Peripheral blood smear; Romanowsky-stained
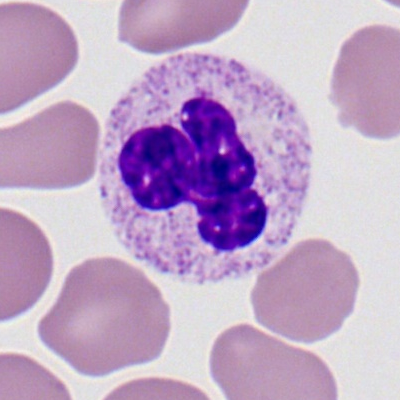
Q: Identify the cell.
A: Polymorphonuclear neutrophil.